40× objective, oil immersion. Bone marrow aspirate smear:
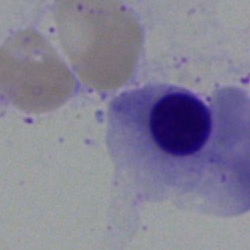Specimen: bone marrow smear.
Cell: nucleated red cell.
Lineage: erythroid.